Bone marrow smear; brightfield, 40× oil-immersion objective — 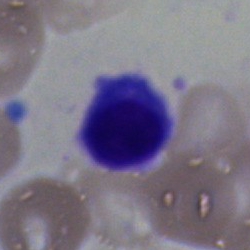

A lymphocyte.